Bone marrow aspirate smear: 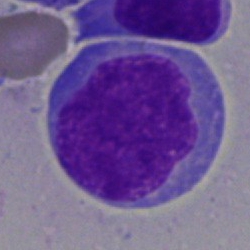{"cell_type": "blast"}